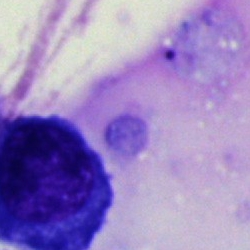

An artefact.